Bone marrow smear:
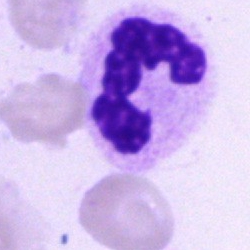Showing a neutrophil (segmented).